Bone marrow aspirate smear; image size 250×250; MGG-stained: 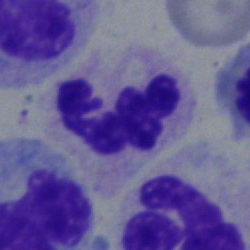

Cell at the center identified as a polymorphonuclear neutrophil.